Bone marrow smear:
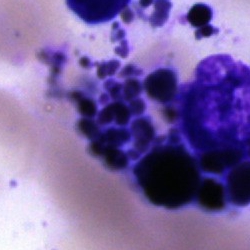 The cell shown is an artifact.